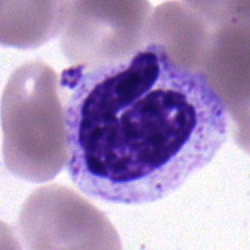

Q: What is the morphological classification of this cell?
A: Neutrophil (segmented).